Image size 250×250; bone marrow aspirate smear:
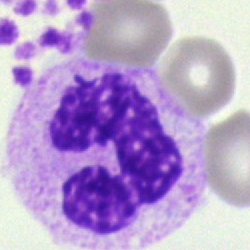This is a stab cell.